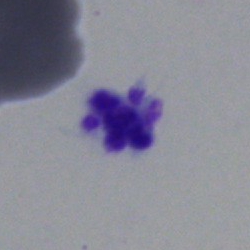
Classification: artifact.